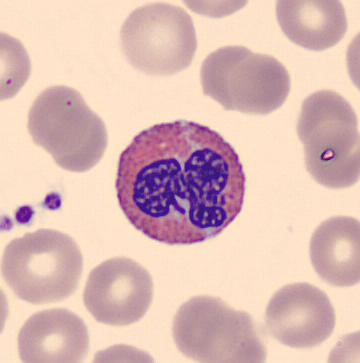The cell is eosinophilic granulocyte.

Image: 360 by 363 pixels; CellaVision DM96 digital cell image; peripheral blood film.